Bone marrow smear; cropped around one cell:
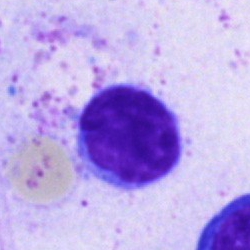 {"cell_type": "lymphocyte"}